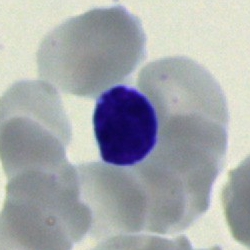
Specimen: bone marrow smear.
Cell: lymphocyte.
Lineage: lymphoid.